Field centered on one cell. Bone marrow smear. Brightfield, 40× oil-immersion objective
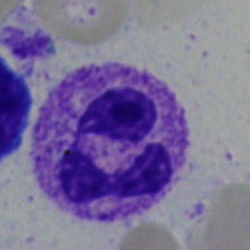
This is a segmented neutrophil.